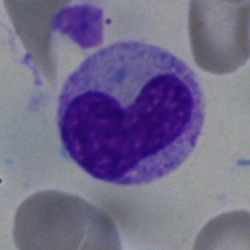
Bone marrow smear showing a band-form neutrophil.